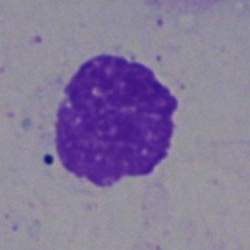Cell at the center identified as an artefact.